Bone marrow smear · Pappenheim-stained
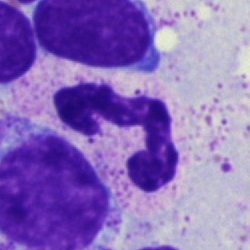
Cell at the center identified as a neutrophil (segmented).